Cropped around one cell. Pappenheim-stained. Bone marrow aspirate smear:
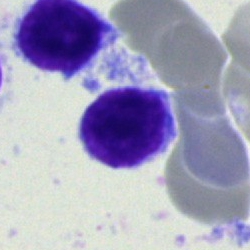

Impression — lymphocyte.